MGG-stained; bone marrow smear; 250 by 250 pixels.
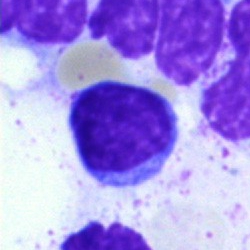 Classification — lymphocyte.